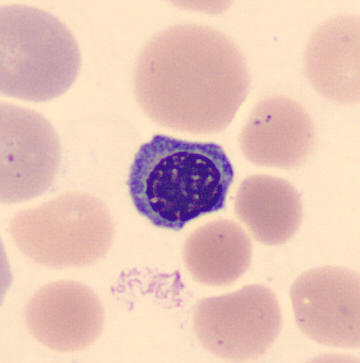This is a nucleated red blood cell.

Acquisition: Peripheral blood smear.